Brightfield, 40× oil-immersion objective; bone marrow smear; Pappenheim-stained: 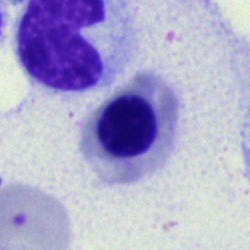Morphological class = normoblast.